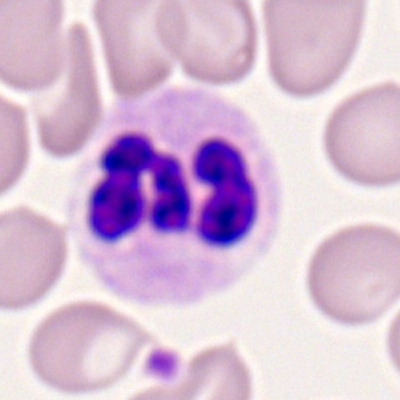 Morphological class: polymorphonuclear neutrophil.